Brightfield, 40× oil-immersion objective · bone marrow aspirate smear
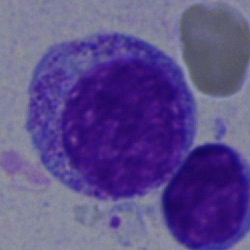
Cell at the center identified as a myelocyte.